Bone marrow aspirate smear: 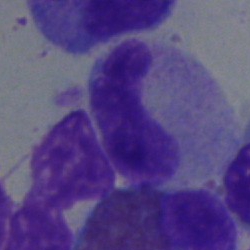 Morphology consistent with a metamyelocyte.